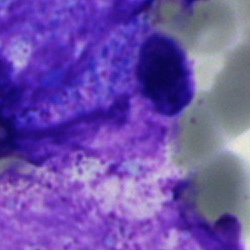

Bone marrow smear showing an artefact.